250×250 · bone marrow aspirate smear · 40× oil immersion.
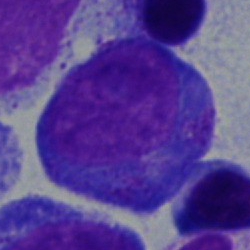 Cell = promyelocyte.